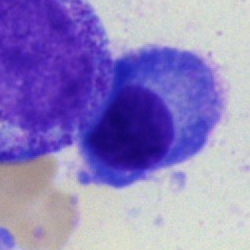 Classification — plasmacyte.